Peripheral blood smear — 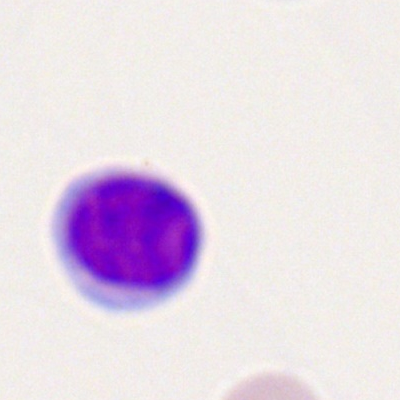

Morphological class = lymphocyte.